Bone marrow aspirate smear; 40× objective, oil immersion; cell of interest centered in the field: 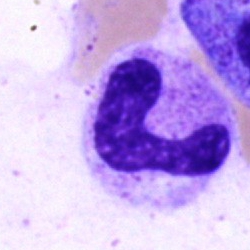 Impression — band neutrophil.